Bone marrow smear; single-cell crop: 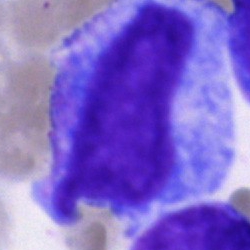 Morphology — progranulocyte.